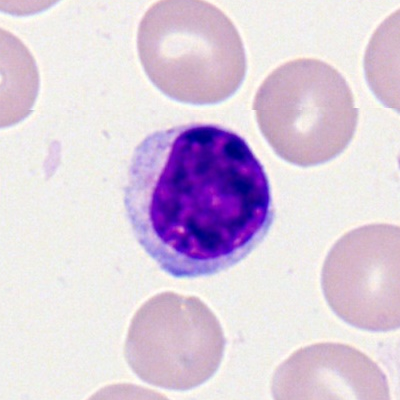The cell shown is a lymphocyte.